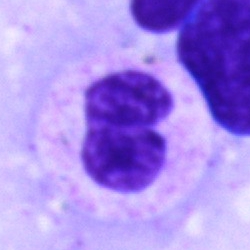This is a segmented neutrophil.